Bone marrow smear — 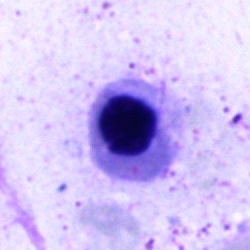 The cell is normoblast.